Bone marrow smear
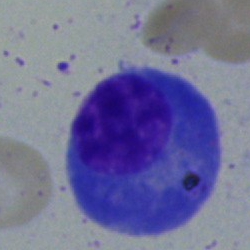
Morphology consistent with a plasmacyte.